Bone marrow aspirate smear · single-cell crop · May-Grünwald-Giemsa stain:
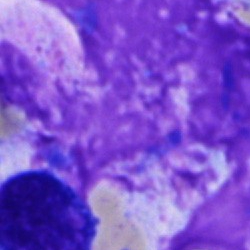 Specimen: bone marrow smear.
Classification: artifact.